40× oil immersion. Bone marrow aspirate smear.
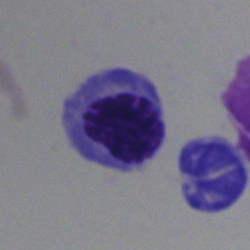Specimen: bone marrow aspirate smear.
Cell type: nucleated red blood cell.